Bone marrow aspirate smear: 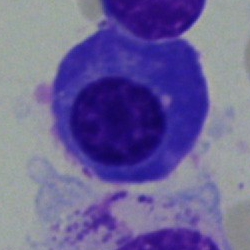
Showing a plasma cell.